Bone marrow aspirate smear:
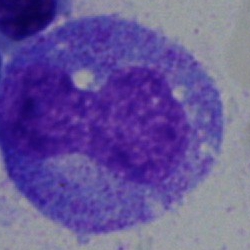Showing a progranulocyte.